Bone marrow smear; MGG-stained — 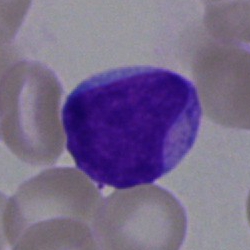

Blast cell.